Bone marrow smear. Cropped around one cell: 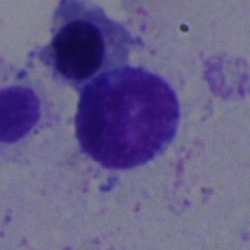

Morphology — lymphocyte.